Bone marrow smear
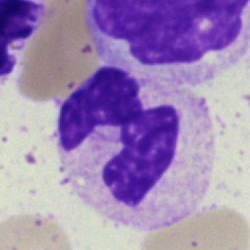

Morphological class: segmented neutrophil.